May-Grünwald-Giemsa stain. Bone marrow aspirate smear.
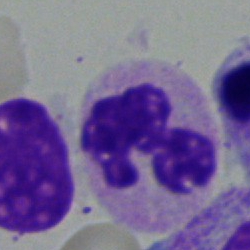 Morphology consistent with a segmented neutrophil.